Bone marrow aspirate smear; Pappenheim-stained.
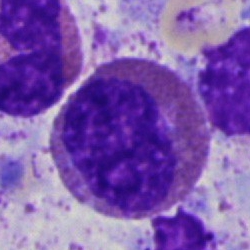The cell is eosinophilic granulocyte.